Field centered on one cell; bone marrow smear — 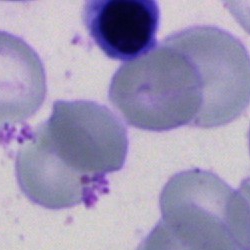 Artifact.